Bone marrow aspirate smear — 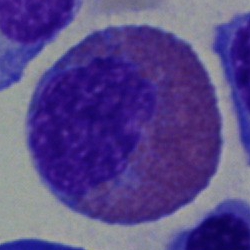
Showing an eosinophil.